Cropped around one cell. Bone marrow smear. 40× oil immersion
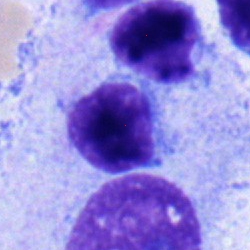 Showing a lymphocyte.